250×250 px. Bone marrow smear.
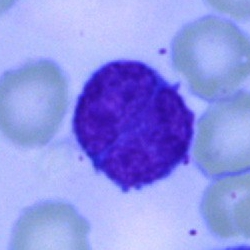A lymphocyte.